Bone marrow smear · May-Grünwald-Giemsa stain.
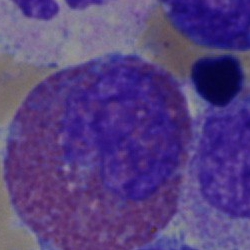 Eosinophilic granulocyte.